Bone marrow aspirate smear
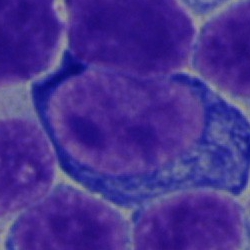
{"cell_type": "proerythroblast"}